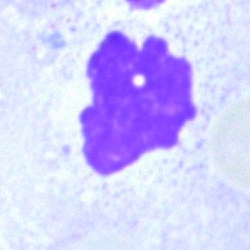 An artefact on a bone marrow smear.